Bone marrow aspirate smear.
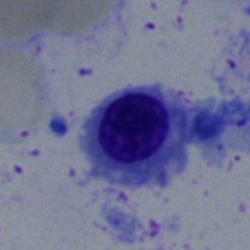 Cell: nucleated red cell.